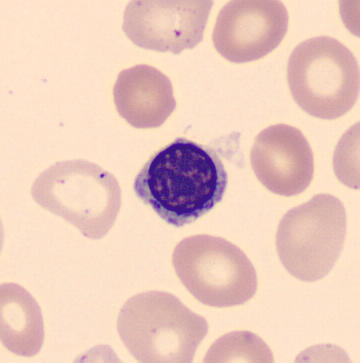 Cell type — nucleated red cell. Acquisition: 360 by 363 pixels · peripheral blood smear.